Bone marrow smear. Pappenheim-stained:
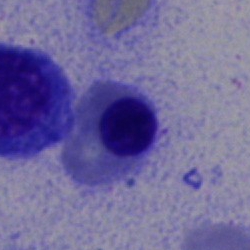

Showing a nucleated red cell.